Single-cell crop · 100× oil immersion · peripheral blood film
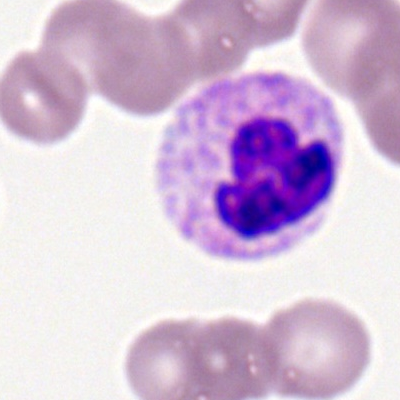 A segmented neutrophil.